Bone marrow aspirate smear — 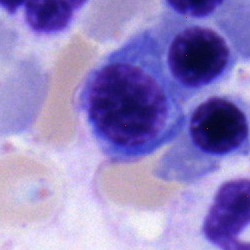Specimen: bone marrow smear.
Cell type: normoblast.
Lineage: erythroid.